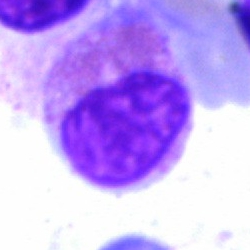Cell type — artifact.